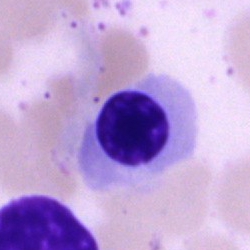 Classification: nucleated red blood cell.